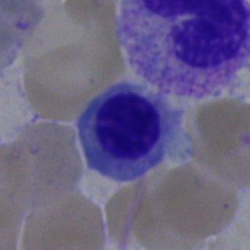 Morphological class — nucleated red cell.